Cropped around one cell · bone marrow smear · 40× oil immersion — 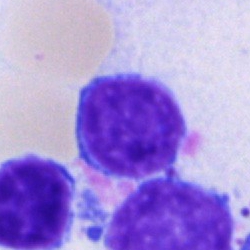

Morphological class: lymphocyte.